Bone marrow smear.
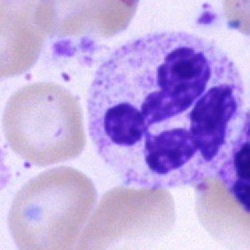
Morphology consistent with a segmented neutrophil.